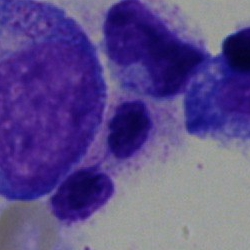
The classification is artifact.